Bone marrow smear: 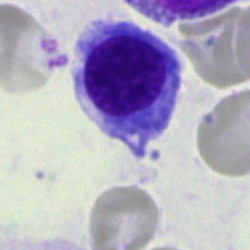
Specimen: bone marrow smear.
Classification: normoblast.
Lineage: erythroid.